Bone marrow smear. Pappenheim-stained — 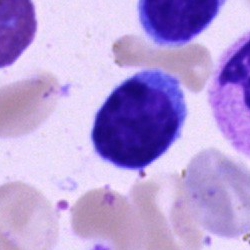
Q: What is shown here?
A: It is a lymphocyte.